Bone marrow smear — 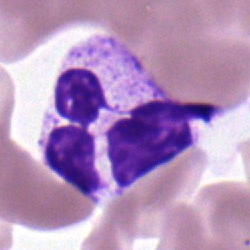

Q: What type of cell is this?
A: A segmented neutrophil.